Bone marrow aspirate smear. Field centered on one cell: 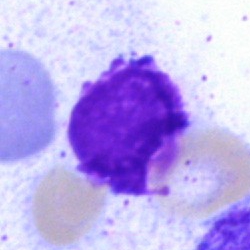 Specimen: bone marrow aspirate smear.
Cell: artifact.